Bone marrow smear · brightfield microscopy, 40× oil immersion · cell of interest centered in the field — 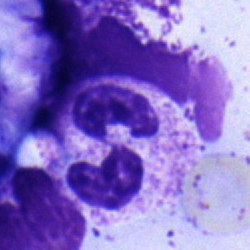Q: What is the morphological classification of this cell?
A: It is a polymorphonuclear neutrophil.